100× oil immersion, 14.14 px/µm; Romanowsky-type stain; peripheral blood film — 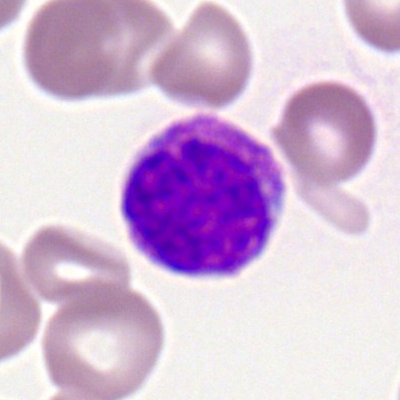{"cell_type": "eosinophilic granulocyte"}